Brightfield, 40× oil-immersion objective; bone marrow aspirate smear; 250×250:
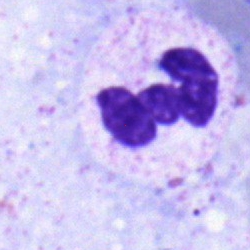 Cell — segmented neutrophil.